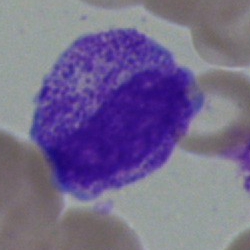
Morphological class: metamyelocyte.